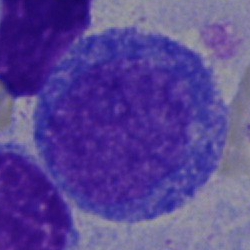Q: What is shown here?
A: It is a promyelocyte.